Bone marrow smear
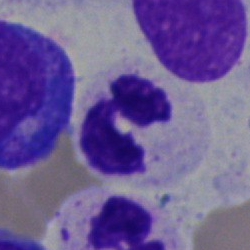A segmented neutrophil.